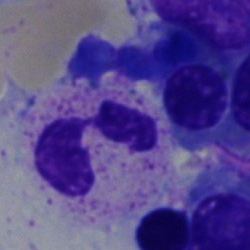 Cell: segmented neutrophil.